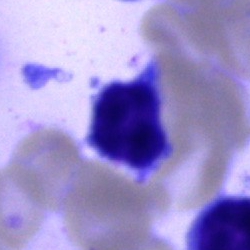Morphology — lymphocyte.